Bone marrow aspirate smear.
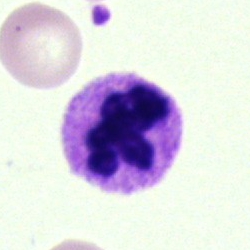

{"cell_type": "polymorphonuclear neutrophil"}